Image size 250×250. Brightfield microscopy, 40× oil immersion. Bone marrow aspirate smear.
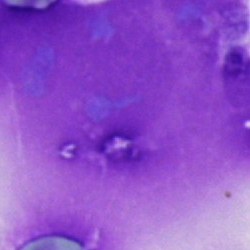 Specimen: bone marrow aspirate smear.
Cell type: artifact.